Bone marrow smear. Cropped around one cell:
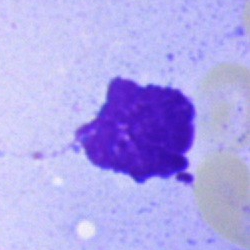Specimen: bone marrow aspirate smear.
Cell: artefact.